MGG-stained. 250×250 px. Bone marrow smear: 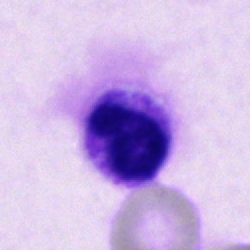
Morphology consistent with a segmented neutrophil.